250×250 px · bone marrow aspirate smear · 40× objective, oil immersion — 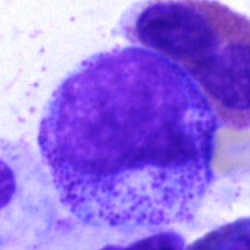

Specimen: bone marrow aspirate smear.
Classification: promyelocyte.
Lineage: myeloid.